Bone marrow aspirate smear: 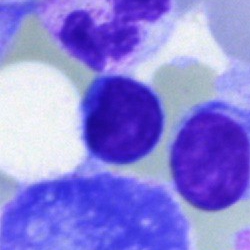
Morphology consistent with a lymphocyte.